Bone marrow smear: 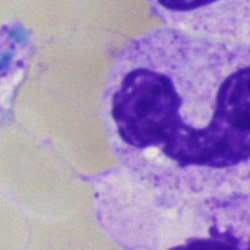
An artefact.